May-Grünwald-Giemsa stain. Bone marrow aspirate smear. Brightfield, 40× oil-immersion objective.
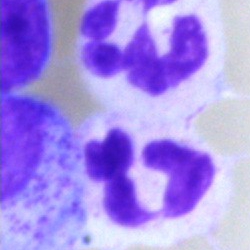

This is a polymorphonuclear neutrophil.